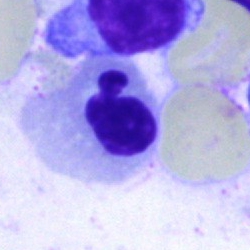
Cell at the center identified as a normoblast.